Bone marrow smear; brightfield, 40× oil-immersion objective: 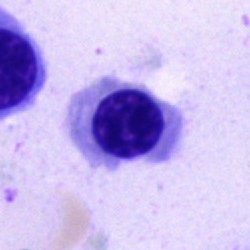
A nucleated red blood cell.